Bone marrow smear.
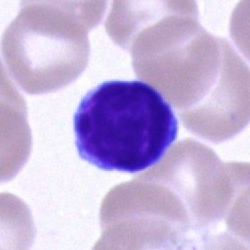

A lymphocyte.